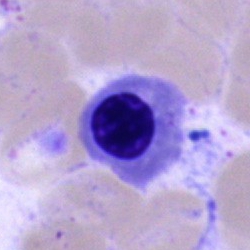A normoblast.